Bone marrow smear; 250×250 px.
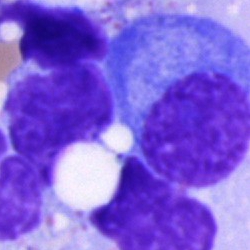Impression → plasma cell.